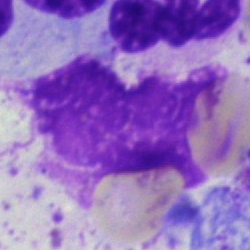

Bone marrow smear showing an artefact.